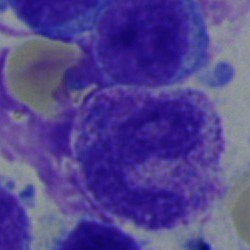Showing a band-form neutrophil.